Bone marrow aspirate smear; brightfield microscopy, 40× oil immersion.
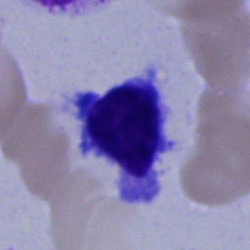 Specimen: bone marrow aspirate smear.
Morphological class: lymphocyte.
Lineage: lymphoid.